Bone marrow aspirate smear: 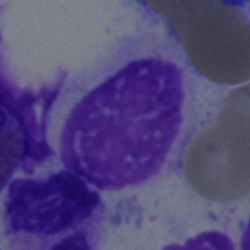

Showing an artefact.